Bone marrow aspirate smear: 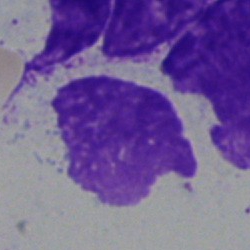Morphology consistent with an artifact.